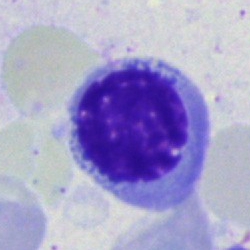 Specimen: bone marrow smear.
Morphological class: nucleated red blood cell.
Lineage: erythroid.